Bone marrow smear. 250×250 px. May-Grünwald-Giemsa stain
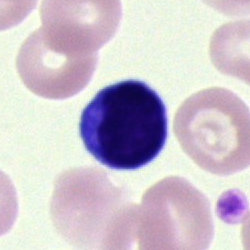
Showing a lymphocyte.